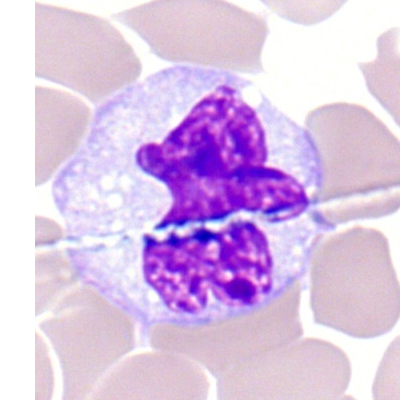

Q: What is shown here?
A: A monocyte.